Bone marrow aspirate smear — 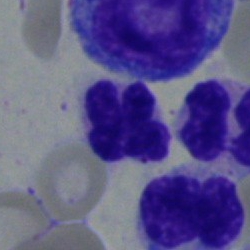Segmented neutrophil.